Bone marrow smear:
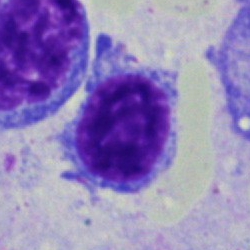
Lymphocyte.